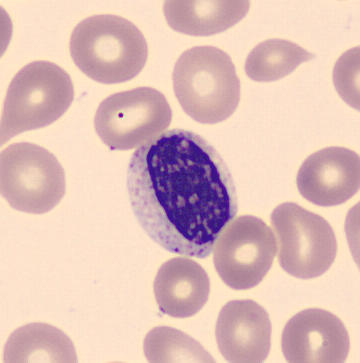

This is a metamyelocyte.
Image: Peripheral blood smear; 360×363.